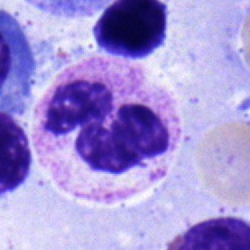 Showing a segmented neutrophil.